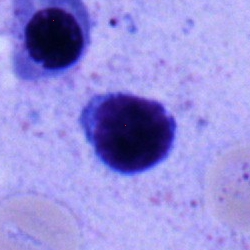

Bone marrow aspirate smear, cell at the center — lymphocyte.